Bone marrow aspirate smear: 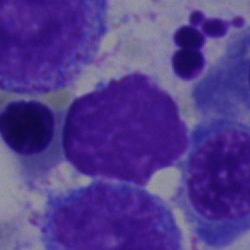 Impression — lymphocyte.